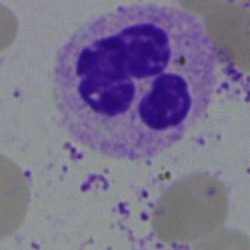Specimen: bone marrow smear.
Morphological class: polymorphonuclear neutrophil.